Bone marrow smear
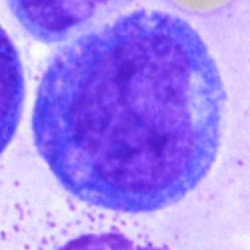Impression — progranulocyte.